40× oil immersion · bone marrow aspirate smear · image size 250×250 — 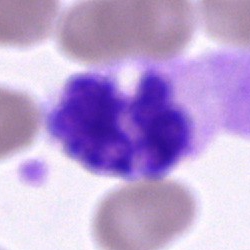 This is an artefact.